250×250 · bone marrow smear — 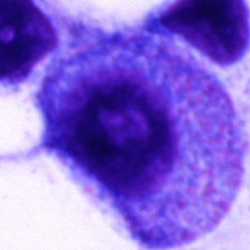Q: What type of cell is this?
A: It is a progranulocyte.